Bone marrow smear. Brightfield, 40× oil-immersion objective.
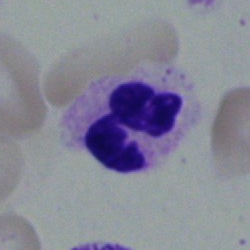
Classification = segmented neutrophil.